Bone marrow aspirate smear: 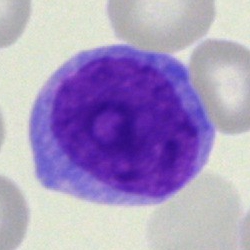
Specimen: bone marrow aspirate smear.
Cell: immature lymphocyte.
Lineage: lymphoid.